Bone marrow aspirate smear. 250 by 250 pixels. 40× objective, oil immersion — 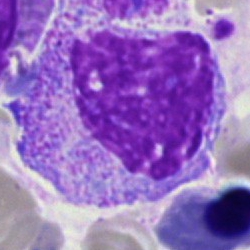

Morphology consistent with a myelocyte.